Bone marrow aspirate smear.
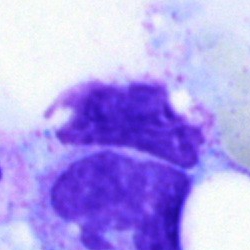

Specimen: bone marrow smear.
Classification: artefact.